Brightfield, 40× oil-immersion objective; cropped around one cell; bone marrow smear:
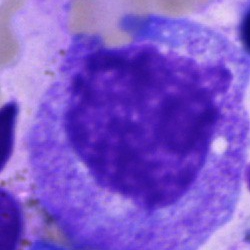 Cell type: promyelocyte.